Bone marrow smear:
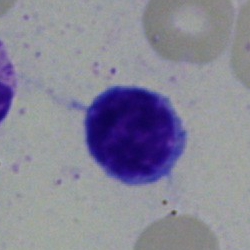
Cell — lymphocyte.